Bone marrow aspirate smear: 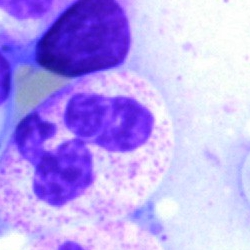
Cell at the center identified as a segmented neutrophil.